Bone marrow aspirate smear:
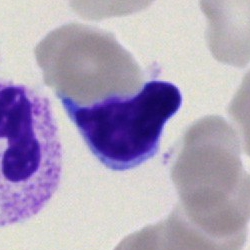

Cell = lymphocyte.